Bone marrow smear. 40× oil immersion — 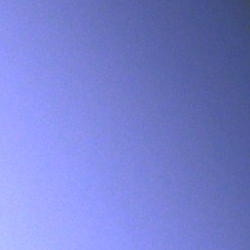 This is an artefact.